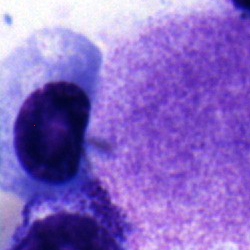Q: What is shown here?
A: A plasmacyte.